Bone marrow aspirate smear: 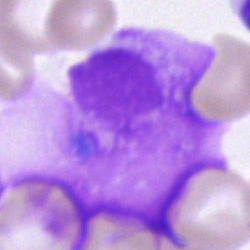Q: What is shown here?
A: Artifact.